Brightfield microscopy, 40× oil immersion; bone marrow smear; image size 250×250
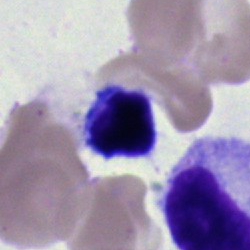

Specimen: bone marrow aspirate smear.
Cell type: artifact.